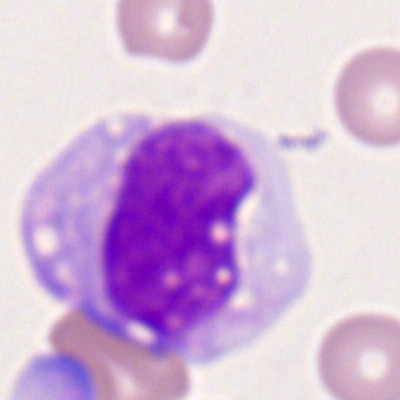

Showing a monocyte.